Bone marrow aspirate smear.
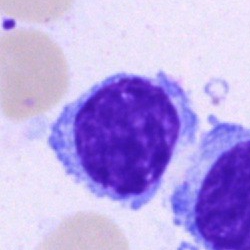 Morphology consistent with a lymphocyte.